Pappenheim-stained; bone marrow aspirate smear
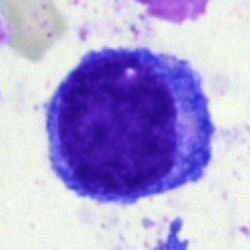Q: What type of cell is this?
A: Blast.